Bone marrow smear:
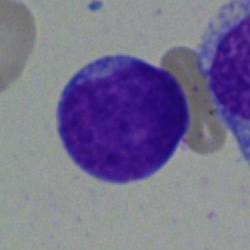 Specimen: bone marrow smear.
Morphological class: blast.